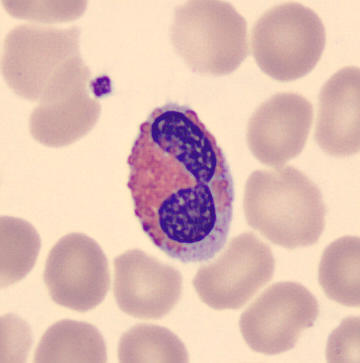Acquisition: MGG-stained. Peripheral blood film. Cell of interest centered in the field.
Showing an eosinophilic granulocyte.